May-Grünwald-Giemsa/Pappenheim stain; bone marrow smear
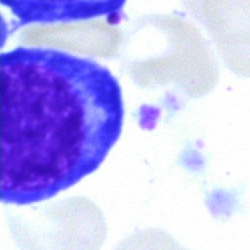

Morphological class: nucleated red blood cell.